Bone marrow aspirate smear. 250 by 250 pixels:
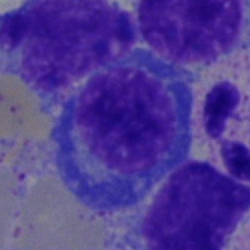This is a nucleated red blood cell.